Bone marrow smear: 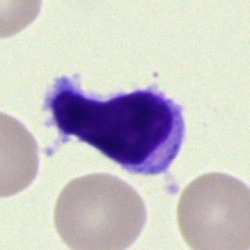 Cell — lymphocyte.